May-Grünwald-Giemsa/Pappenheim stain; bone marrow smear — 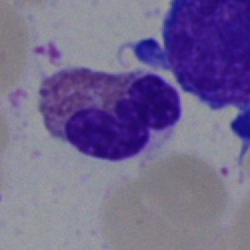 Morphology → eosinophil.